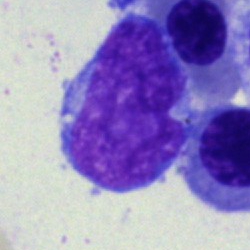 Specimen: bone marrow aspirate smear.
Cell: blast.